Bone marrow aspirate smear:
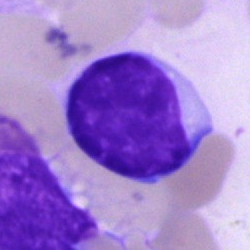

The morphological class is lymphocyte.